Bone marrow aspirate smear.
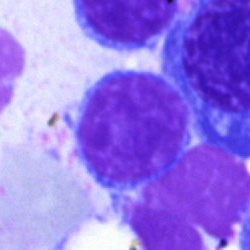 Lymphocyte.